Bone marrow aspirate smear:
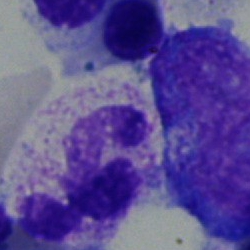

Morphology — polymorphonuclear neutrophil.